Peripheral blood smear.
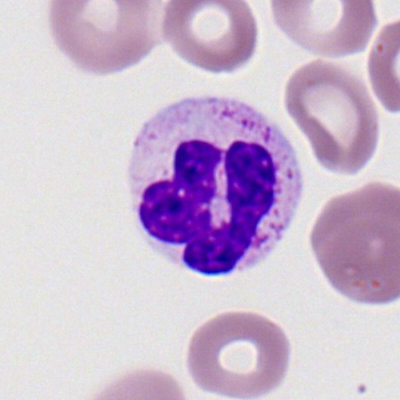 This is a segmented neutrophil.